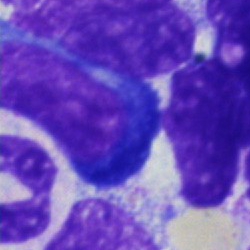 The cell shown is an artifact.